Bone marrow aspirate smear · cell of interest centered in the field
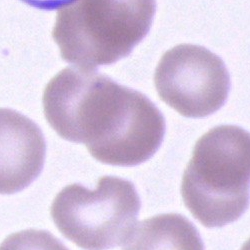

This is an unidentifiable cell.